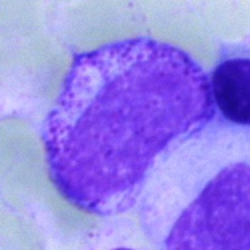
The cell type is myelocyte.